Cropped around one cell · bone marrow smear · Pappenheim-stained
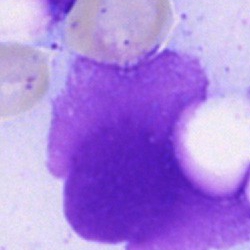 {"cell_type": "artefact"}